Bone marrow aspirate smear:
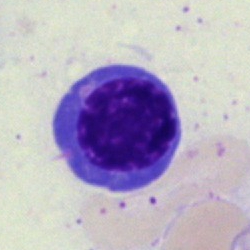

Showing a normoblast.